Bone marrow smear:
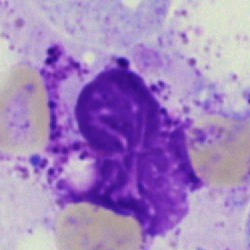 Showing an artefact.